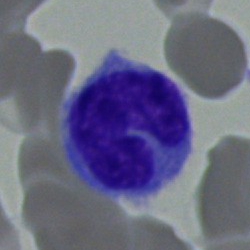{"cell_type": "monocyte", "lineage": "myeloid"}